Bone marrow aspirate smear · cell of interest centered in the field · 40× oil immersion:
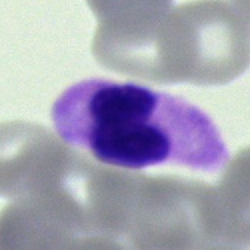
Showing a neutrophil (segmented).